Bone marrow aspirate smear. 250×250.
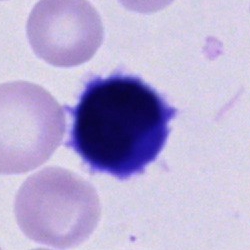

Q: What is shown here?
A: A hairy cell.